Brightfield microscopy, 40× oil immersion. Bone marrow aspirate smear. 250×250:
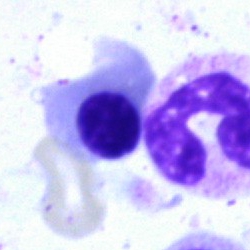

The cell shown is a normoblast.